Peripheral blood smear:
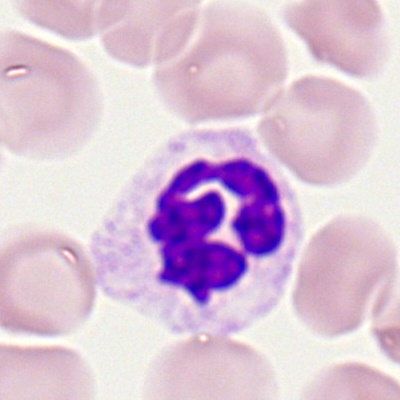Neutrophil (segmented).